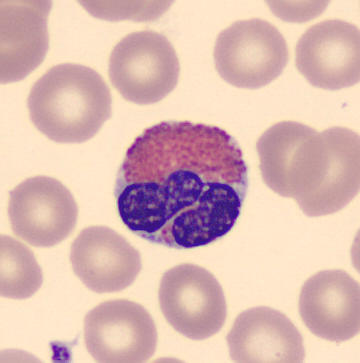 Cell type = eosinophilic granulocyte.